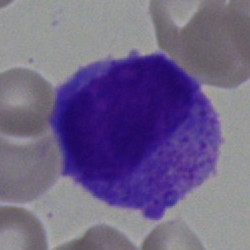 Showing a blast.